Brightfield microscopy, 40× oil immersion. Bone marrow aspirate smear
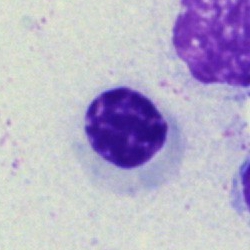 Specimen: bone marrow aspirate smear.
Morphological class: erythroblast.
Lineage: erythroid.